Bone marrow aspirate smear — 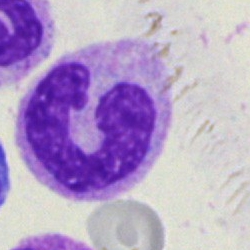

Specimen: bone marrow smear.
Morphological class: band-form neutrophil.